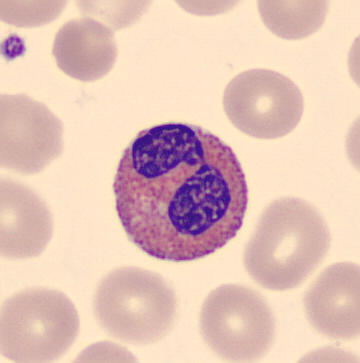
Acquisition: Peripheral blood smear. Classification = eosinophil.